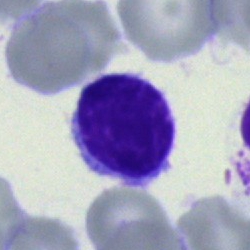

Cell: lymphocyte.